250×250 px · bone marrow aspirate smear:
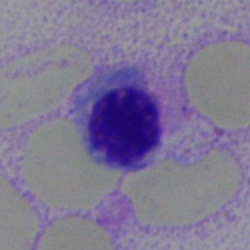Morphology consistent with a nucleated red cell.